Bone marrow aspirate smear; May-Grünwald-Giemsa/Pappenheim stain; 250×250 px.
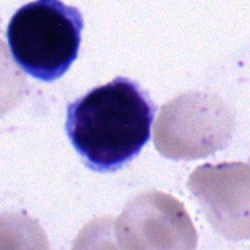
Q: Identify the cell.
A: A lymphocyte.